Bone marrow smear
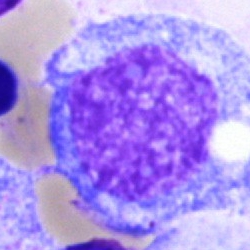Morphological class = progranulocyte.